Bone marrow smear:
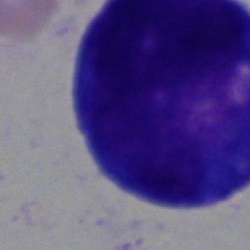Cell type: blast.